100× oil immersion, 14.14 px/µm; image size 400×400; peripheral blood film: 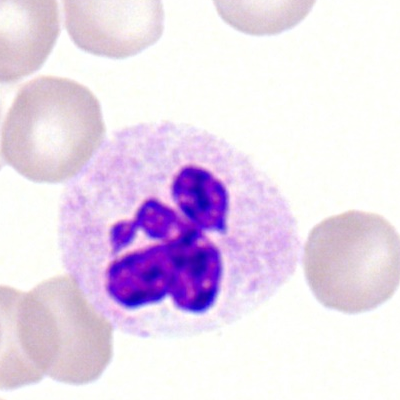

Q: What is shown here?
A: A polymorphonuclear neutrophil.